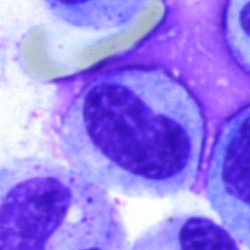
A metamyelocyte on a bone marrow smear.